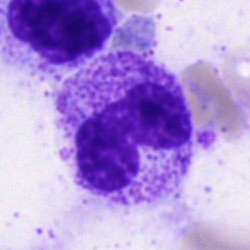
Q: What is shown here?
A: It is a metamyelocyte.